Bone marrow smear: 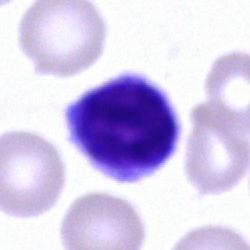

Morphology consistent with a lymphocyte.